Bone marrow aspirate smear. Cell of interest centered in the field:
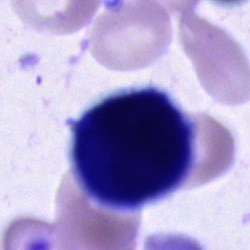

Morphology → unidentifiable cell.